Peripheral blood smear; single-cell crop; Romanowsky-stained:
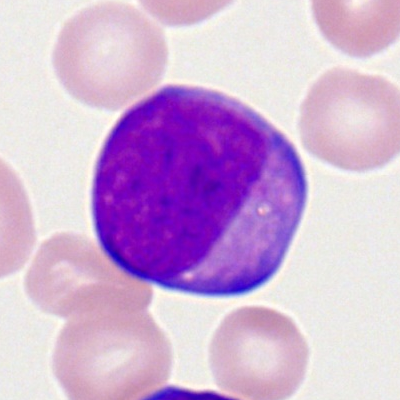 A myeloblast.